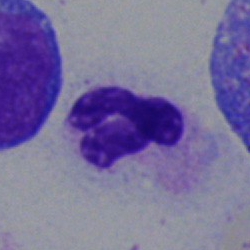
Neutrophil (segmented).